Bone marrow aspirate smear: 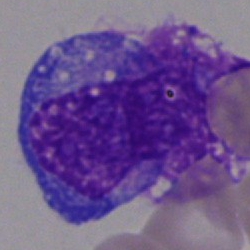
This is an artefact.